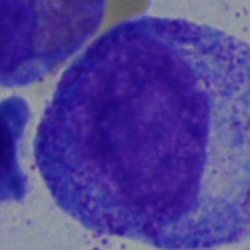
Cell: promyelocyte.